Brightfield microscopy, 40× oil immersion · 250 by 250 pixels · bone marrow aspirate smear
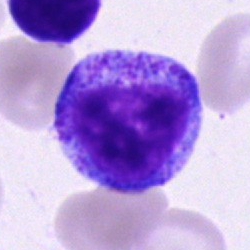

A promyelocyte.